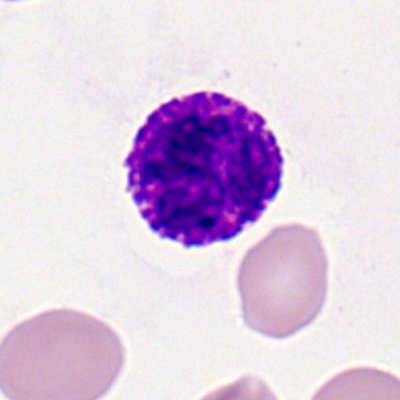 Morphology → basophil.